Bone marrow smear: 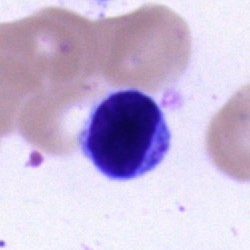 Lymphocyte.